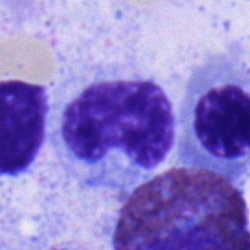 {"cell_type": "metamyelocyte"}